Peripheral blood smear:
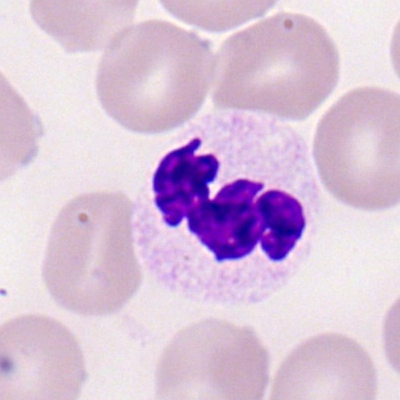

Polymorphonuclear neutrophil.